40× objective, oil immersion. Bone marrow smear — 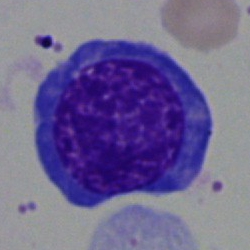
Classification = erythroblast.